Bone marrow aspirate smear — 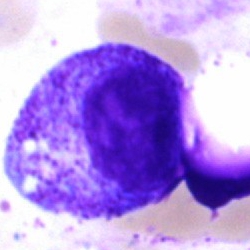Classification = myelocyte.